Bone marrow aspirate smear · field centered on one cell · 40× objective, oil immersion: 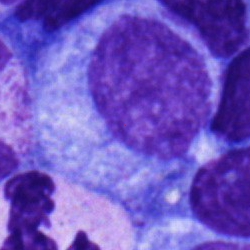Cell at the center identified as a promyelocyte.